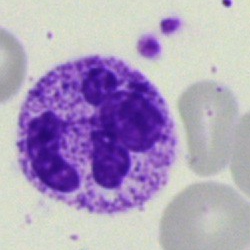Specimen: bone marrow aspirate smear.
Cell type: polymorphonuclear neutrophil.
Lineage: myeloid.